250 by 250 pixels. Bone marrow smear. MGG-stained: 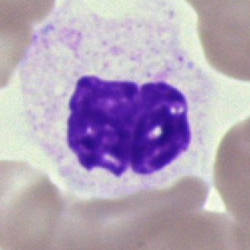
Morphological class — neutrophil (segmented).